Bone marrow smear — 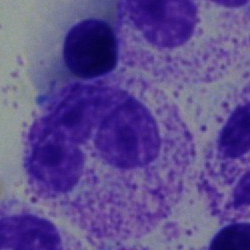Showing a band-form neutrophil.